Brightfield microscopy, 40× oil immersion. Bone marrow smear.
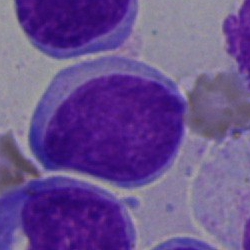 Showing a blast.